Field centered on one cell. Bone marrow aspirate smear: 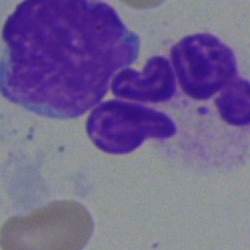 Cell at the center identified as a segmented neutrophil.